Bone marrow aspirate smear:
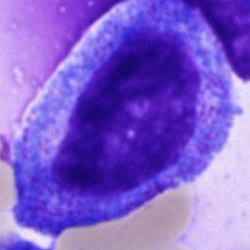Specimen: bone marrow smear.
Cell type: promyelocyte.
Lineage: myeloid.